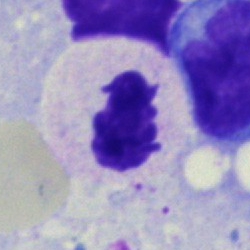

The cell shown is a neutrophil (segmented).